Bone marrow aspirate smear: 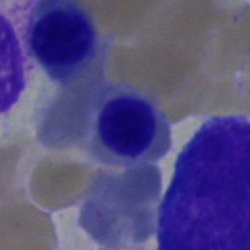Q: What cell is this?
A: This is a nucleated red cell.